May-Grünwald-Giemsa/Pappenheim stain · bone marrow smear
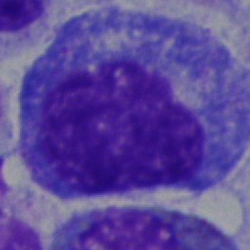

Q: What type of cell is this?
A: Promyelocyte.